Bone marrow aspirate smear — 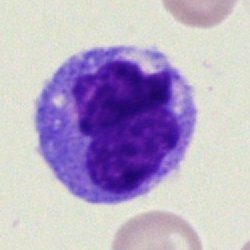 Specimen: bone marrow smear.
Cell type: monocyte.
Lineage: myeloid.